Bone marrow smear.
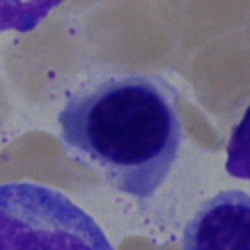
Morphological class — nucleated red blood cell.